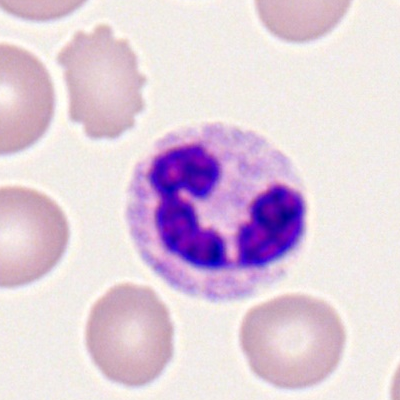 The cell shown is a polymorphonuclear neutrophil.